Bone marrow smear:
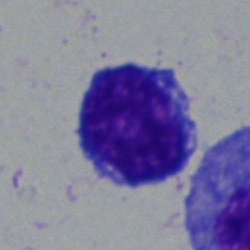The cell shown is a lymphocyte.